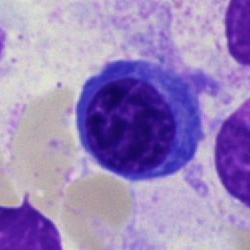 Bone marrow aspirate smear, cell at the center — nucleated red blood cell.